Bone marrow smear — 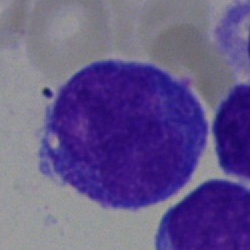
Specimen: bone marrow aspirate smear.
Cell type: progranulocyte.